Bone marrow smear — 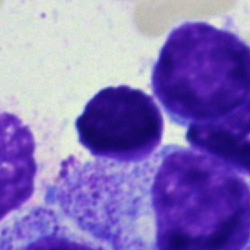The cell is lymphocyte.